Bone marrow aspirate smear — 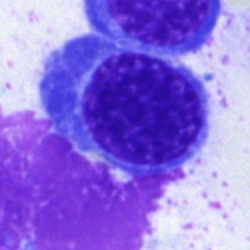{"cell_type": "basophil", "lineage": "myeloid"}